Bone marrow smear
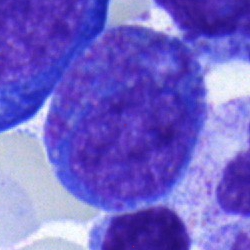The cell is progranulocyte.